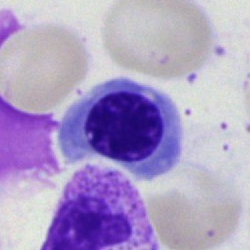 Morphology consistent with a nucleated red cell.